Bone marrow aspirate smear: 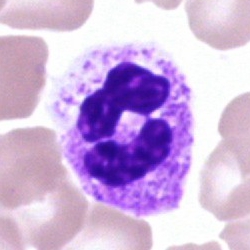

Cell type = segmented neutrophil.